Bone marrow smear.
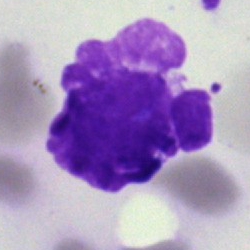

The morphological class is artifact.